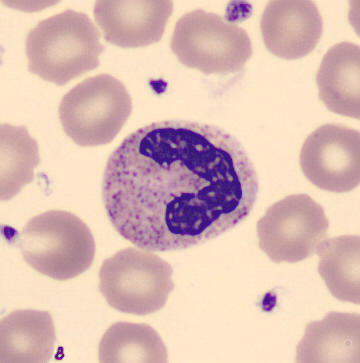
Specimen: peripheral blood film.
Cell: band-form neutrophil.

360 by 363 pixels.